Brightfield microscopy, 40× oil immersion; bone marrow aspirate smear:
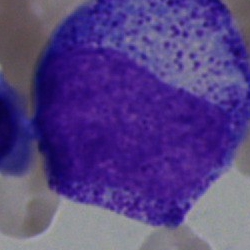 Q: Which cell type is shown here?
A: Promyelocyte.